Bone marrow smear:
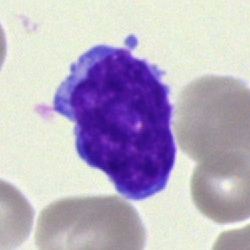
This is a blast.